Bone marrow aspirate smear.
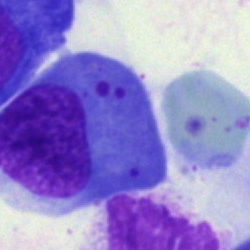
Morphology → nucleated red cell.